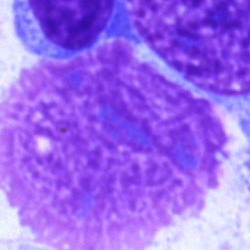
The classification is artifact.